Bone marrow aspirate smear.
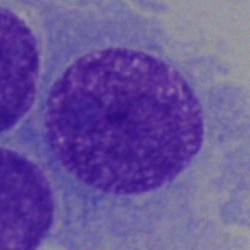Morphology consistent with a plasmacyte.